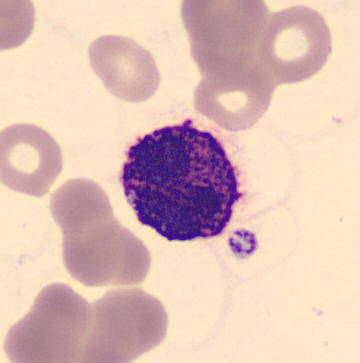
Impression → basophilic granulocyte.